Peripheral blood film:
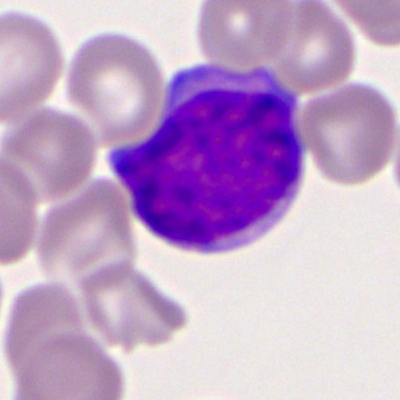
Cell at the center identified as a myeloid blast.